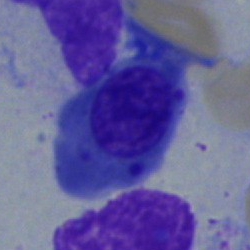Specimen: bone marrow aspirate smear.
Morphological class: normoblast.